Bone marrow smear · image size 250×250 · MGG-stained: 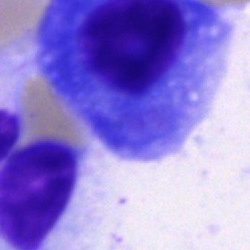Impression → plasmacyte.